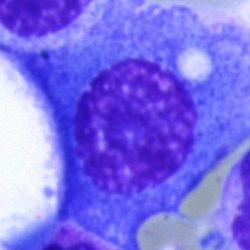

Showing a plasmacyte.